Bone marrow smear · 250 by 250 pixels.
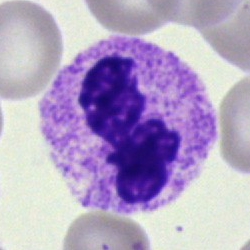

Cell at the center identified as a neutrophil (segmented).